Bone marrow smear.
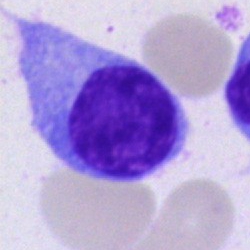Morphological class = plasmacyte.